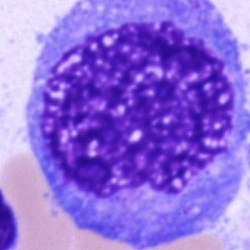Cell type = blast.